Bone marrow smear · May-Grünwald-Giemsa/Pappenheim stain:
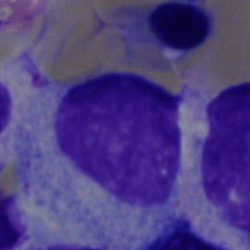

Specimen: bone marrow aspirate smear.
Classification: lymphocyte.
Lineage: lymphoid.